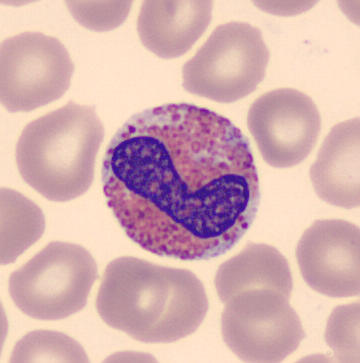

Specimen: peripheral blood smear.
Morphological class: eosinophilic granulocyte.
Lineage: myeloid.